Bone marrow aspirate smear:
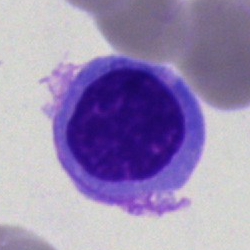
The cell is nucleated red cell.